Bone marrow aspirate smear: 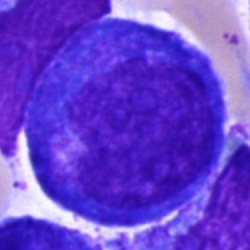 Impression → promyelocyte.